Bone marrow smear:
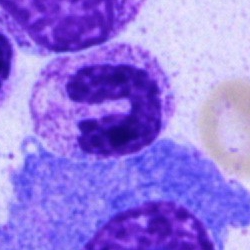

Cell = band-form neutrophil.